Bone marrow smear
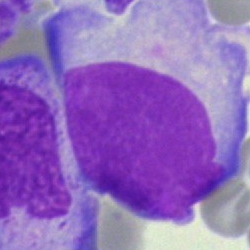

Specimen: bone marrow aspirate smear.
Classification: blast.